Bone marrow smear
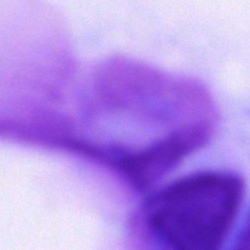Q: What is shown here?
A: Artifact.